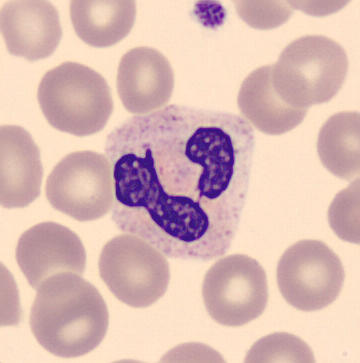

Cell type: segmented neutrophil.

Image: Peripheral blood film.